M8 digital microscope (Precipoint), 100× oil immersion; peripheral blood film:
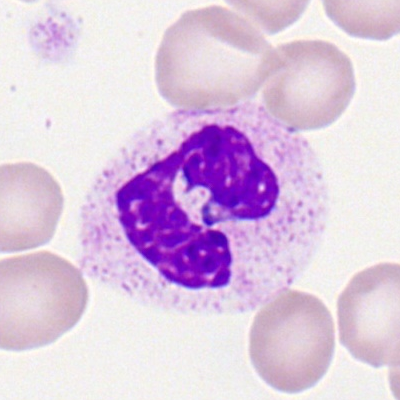
{"cell_type": "neutrophil (segmented)"}